Bone marrow aspirate smear. MGG-stained. Image size 250×250.
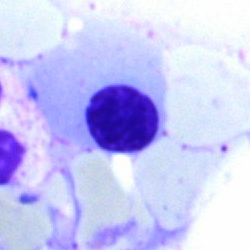

Morphology — erythroblast.